Pappenheim-stained; bone marrow aspirate smear — 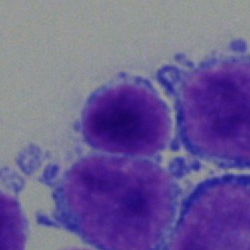

Morphology consistent with a lymphocyte.